Bone marrow aspirate smear — 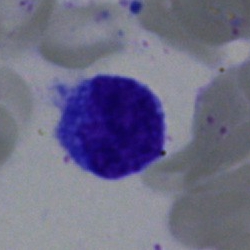 Specimen: bone marrow aspirate smear.
Morphological class: lymphocyte.
Lineage: lymphoid.